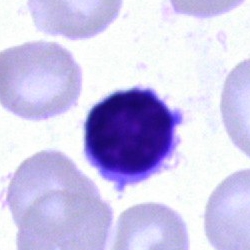
{"cell_type": "lymphocyte", "lineage": "lymphoid"}